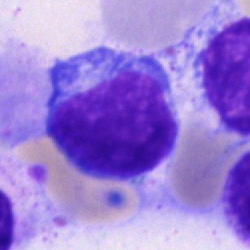 Cell type = lymphocyte.